40× oil immersion; bone marrow smear:
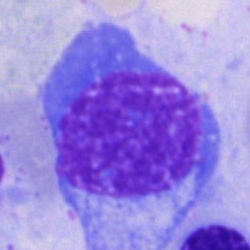

This is a plasma cell.